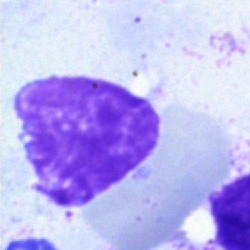

Q: What is shown here?
A: Artefact.